Bone marrow smear
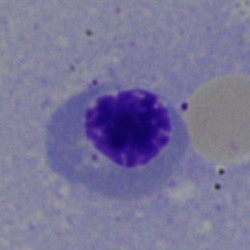 Q: What cell is this?
A: A normoblast.